Image size 250×250 · brightfield microscopy, 40× oil immersion · bone marrow smear.
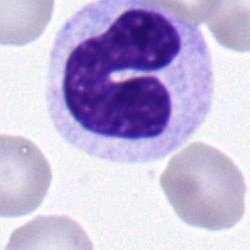

Classification — neutrophil (band).